Bone marrow aspirate smear
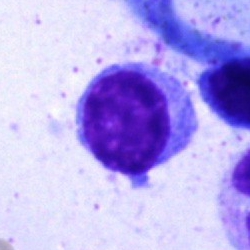 This is a lymphocyte.